Bone marrow smear — 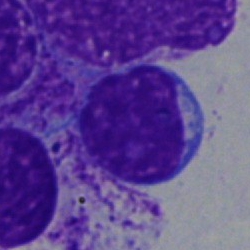
Impression → lymphocyte.